Bone marrow aspirate smear · MGG-stained · 250×250: 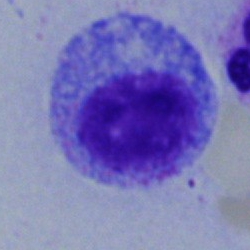

The cell shown is a myelocyte.